Bone marrow aspirate smear: 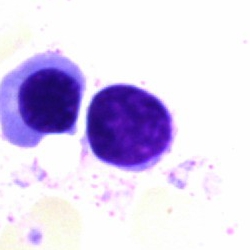 Impression — lymphocyte.